Cropped around one cell; 40× objective, oil immersion; bone marrow aspirate smear
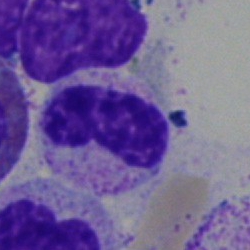Impression → band neutrophil.